40× objective, oil immersion. Bone marrow aspirate smear. May-Grünwald-Giemsa stain.
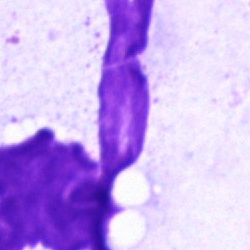Impression → artifact.